Peripheral blood smear: 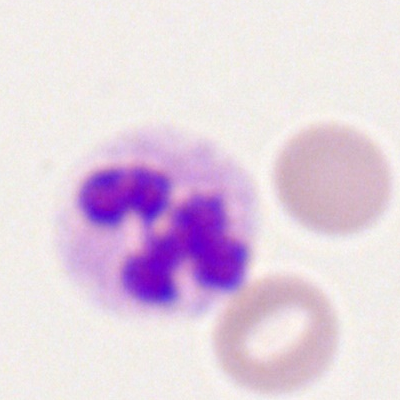
Classification: segmented neutrophil.